40× oil immersion. Bone marrow aspirate smear — 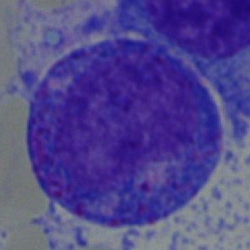Specimen: bone marrow smear.
Classification: promyelocyte.
Lineage: myeloid.